Bone marrow smear:
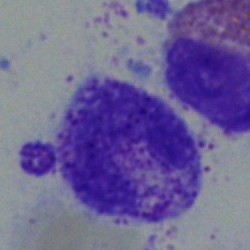 Impression — stab cell.